Bone marrow smear · May-Grünwald-Giemsa/Pappenheim stain:
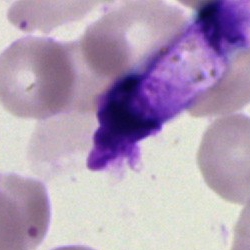Impression — artefact.